Bone marrow aspirate smear · 250 by 250 pixels: 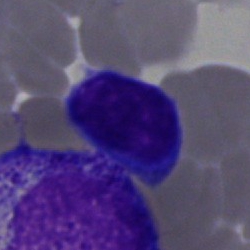

Impression → lymphocyte.